May-Grünwald-Giemsa stain. Bone marrow aspirate smear:
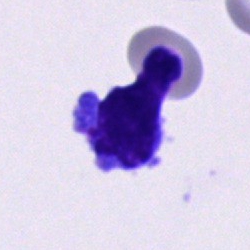

Impression — unidentifiable cell.